Bone marrow smear — 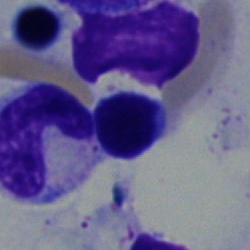 Specimen: bone marrow smear.
Morphological class: stab cell.